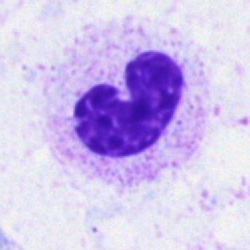{"cell_type": "stab cell"}